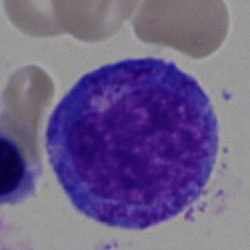 Q: What type of cell is this?
A: It is a progranulocyte.